May-Grünwald-Giemsa/Pappenheim stain; field centered on one cell; bone marrow smear
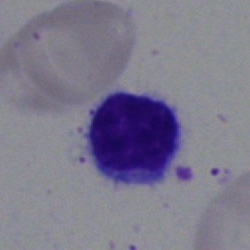

Specimen: bone marrow smear.
Cell: lymphocyte.